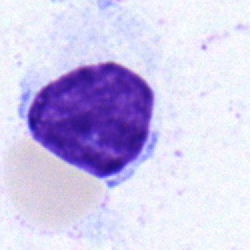 Specimen: bone marrow smear.
Cell: lymphocyte.
Lineage: lymphoid.